Bone marrow smear: 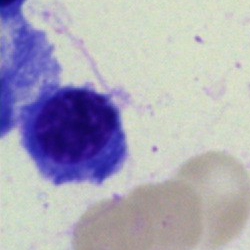 Morphology consistent with a normoblast.